Bone marrow smear; image size 250×250 — 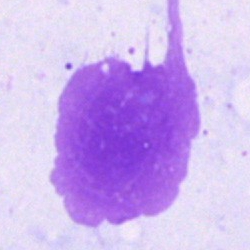

Q: What is shown here?
A: This is an artifact.